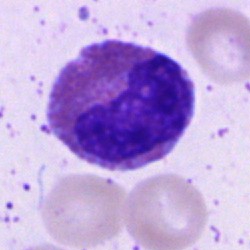
Q: Which cell type is shown here?
A: This is an eosinophilic granulocyte.